Bone marrow aspirate smear:
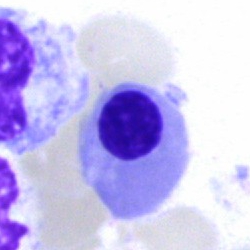 Q: Which cell type is shown here?
A: This is an erythroblast.